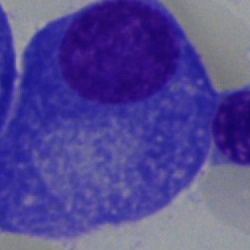

Morphological class — plasma cell.